Peripheral blood smear
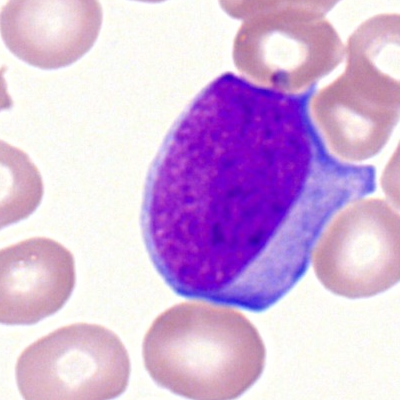 {"cell_type": "myeloid blast", "lineage": "myeloid"}